Bone marrow smear · 250×250 px: 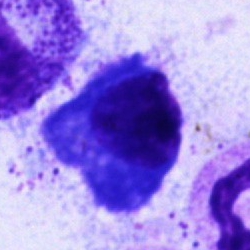
The cell type is plasmacyte.